Brightfield, 40× oil-immersion objective; bone marrow aspirate smear — 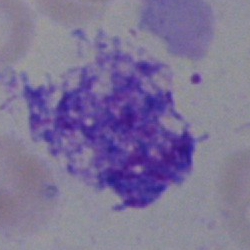
Artifact.